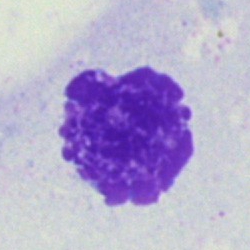 Artifact.